Bone marrow aspirate smear: 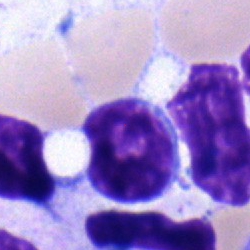
Lymphocyte.